Bone marrow aspirate smear.
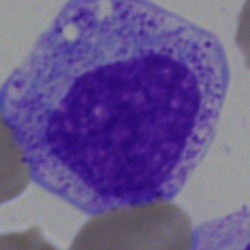 Impression → myelocyte.